Bone marrow smear · image size 250×250:
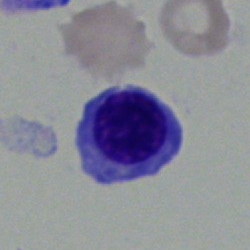
Cell — normoblast.